Bone marrow smear · 250×250 px.
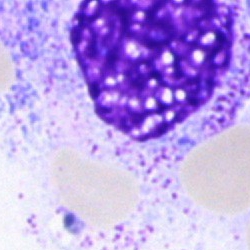
Specimen: bone marrow aspirate smear.
Cell type: artefact.